Bone marrow aspirate smear · May-Grünwald-Giemsa stain:
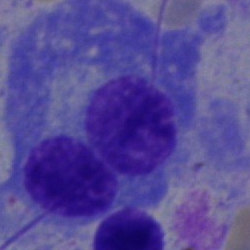

Showing a plasma cell.